Bone marrow aspirate smear.
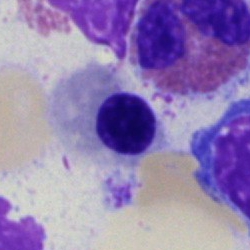
Classification: erythroblast.